Bone marrow smear · MGG-stained · field centered on one cell
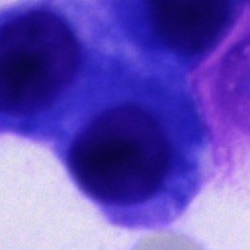
The cell type is other cell type.